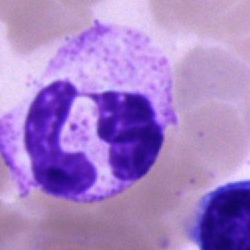
The cell shown is a segmented neutrophil.